Bone marrow smear.
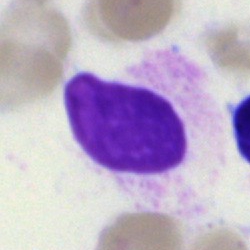 Cell type = artifact.